May-Grünwald-Giemsa/Pappenheim stain; single-cell crop; bone marrow smear
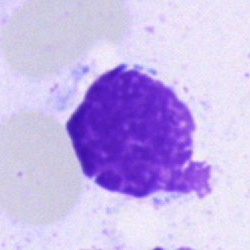 Classification — artifact.